Cropped around one cell; bone marrow aspirate smear; image size 250×250.
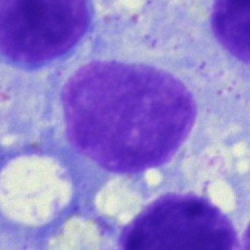Classification: plasmacyte.